250 by 250 pixels. Pappenheim-stained. Bone marrow aspirate smear — 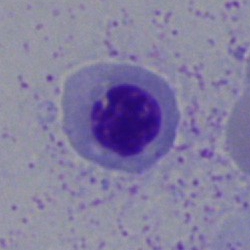 Cell: nucleated red cell.